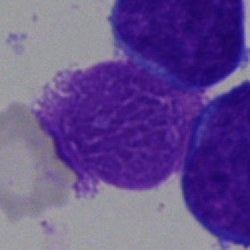The morphological class is artefact.